Bone marrow aspirate smear · field centered on one cell · image size 250×250.
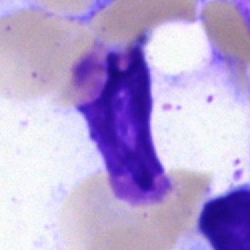This is an artifact.